Cropped around one cell; bone marrow aspirate smear:
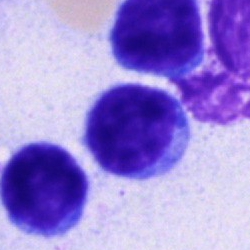 Morphological class — lymphocyte.